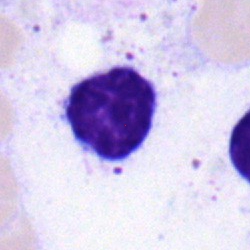 Lymphocyte.